Brightfield microscopy, 40× oil immersion; bone marrow smear — 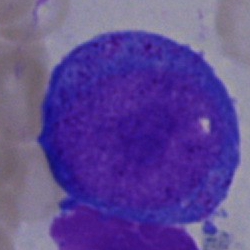
Morphology consistent with a proerythroblast.